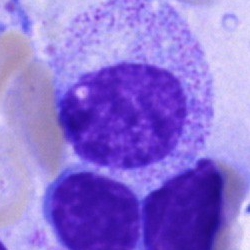
Single-cell crop from a bone marrow smear: myelocyte.